Bone marrow aspirate smear: 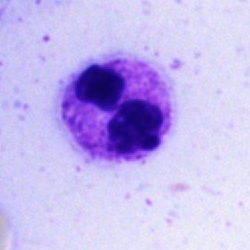
Impression → polymorphonuclear neutrophil.